Bone marrow aspirate smear; cropped around one cell; 250×250 px:
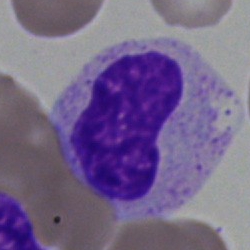 {"cell_type": "metamyelocyte", "lineage": "myeloid"}